Bone marrow smear: 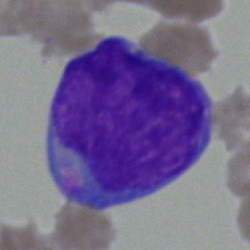
This is a blast.